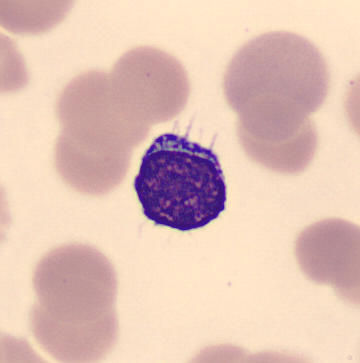

A lymphocyte.